Bone marrow smear; Pappenheim-stained; image size 250×250:
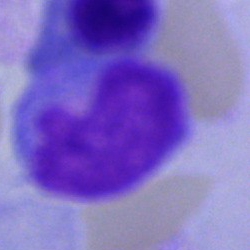 Q: What is shown here?
A: An artifact.